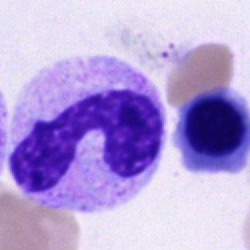
Bone marrow aspirate smear, cell at the center — band neutrophil.